Bone marrow aspirate smear.
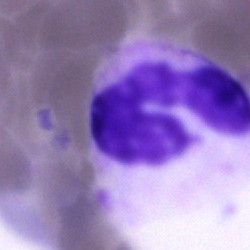 Cell type — segmented neutrophil.